250×250 px; bone marrow smear: 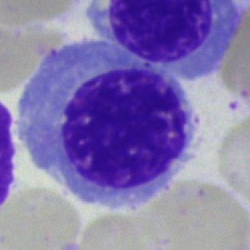
Q: What type of cell is this?
A: Normoblast.